Bone marrow aspirate smear:
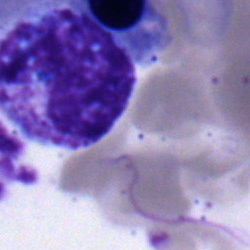Impression — stab cell.